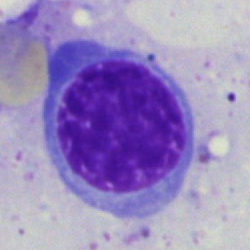

Classification: nucleated red blood cell.